Romanowsky-stained. Peripheral blood smear: 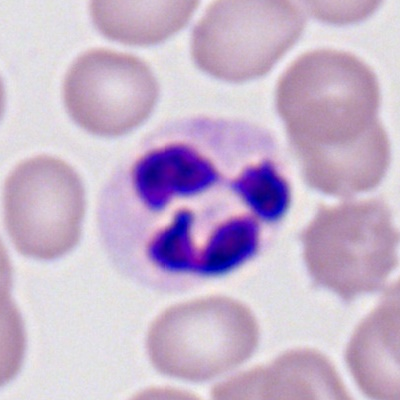
Showing a segmented neutrophil.